Bone marrow smear — 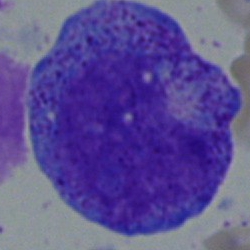Impression — progranulocyte.